Bone marrow smear
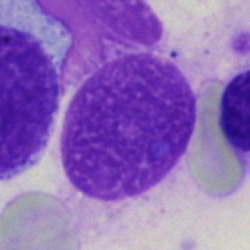
Classification = artifact.